Image size 250×250; bone marrow smear:
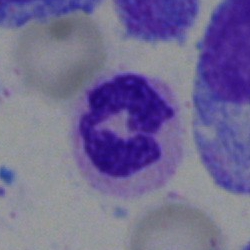Cell at the center identified as a polymorphonuclear neutrophil.